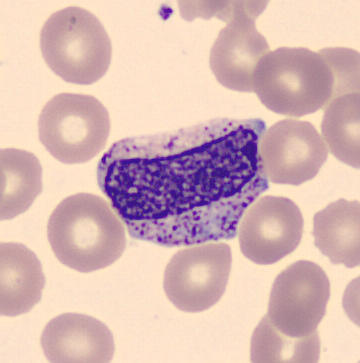

Q: What type of cell is this?
A: Metamyelocyte.